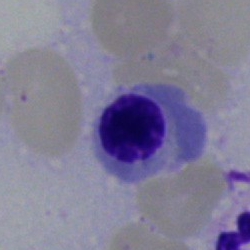An erythroblast.